May-Grünwald-Giemsa/Pappenheim stain; bone marrow smear.
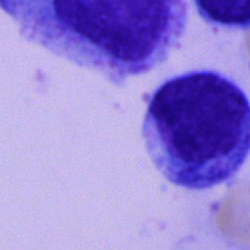Cell — lymphocyte.